Bone marrow smear — 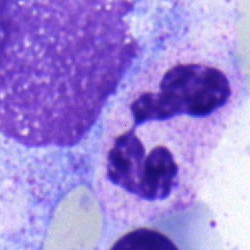

Morphological class: segmented neutrophil.